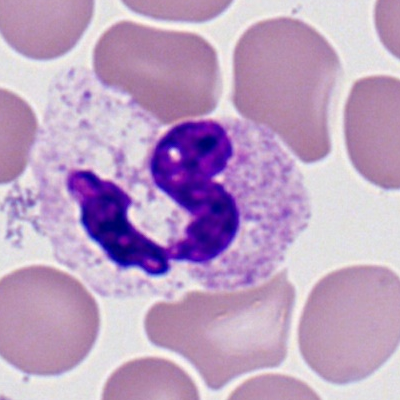
The cell is segmented neutrophil.